May-Grünwald-Giemsa/Pappenheim stain · bone marrow smear · field centered on one cell.
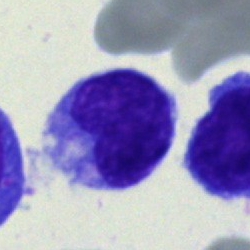

Cell type = monocyte.